Bone marrow smear.
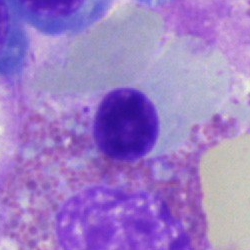 A nucleated red blood cell.